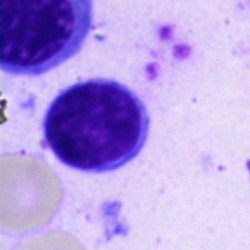
Morphology — lymphocyte.